Bone marrow smear; image size 250×250.
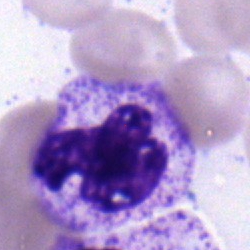
Specimen: bone marrow aspirate smear.
Classification: segmented neutrophil.